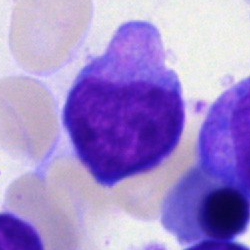 Bone marrow smear showing a blast.